Bone marrow aspirate smear · image size 250×250
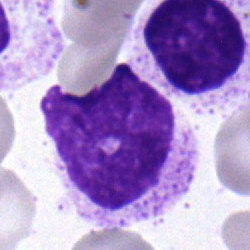

Q: What is the morphological classification of this cell?
A: A myelocyte.